40× oil immersion. Bone marrow smear
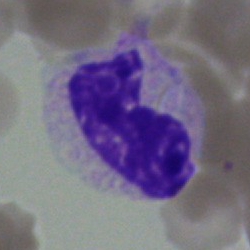
Showing a band-form neutrophil.